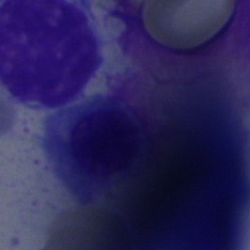An artifact.